Bone marrow smear. May-Grünwald-Giemsa/Pappenheim stain. 40× objective, oil immersion:
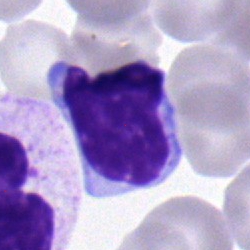 Cell type = lymphocyte.